Bone marrow aspirate smear.
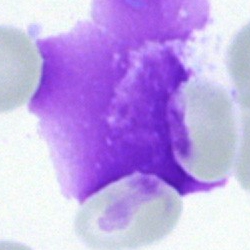An artefact.